Bone marrow aspirate smear — 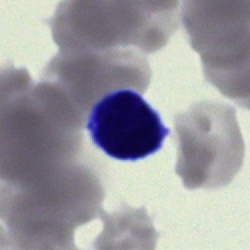

Specimen: bone marrow aspirate smear.
Cell: artifact.